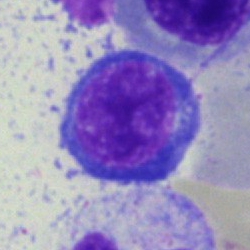 Impression → erythroblast.